Bone marrow smear; May-Grünwald-Giemsa/Pappenheim stain — 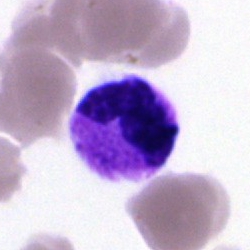 Q: What cell is this?
A: Segmented neutrophil.